Bone marrow aspirate smear — 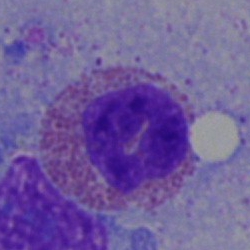 The morphological class is eosinophilic granulocyte.